Bone marrow smear. 250 by 250 pixels:
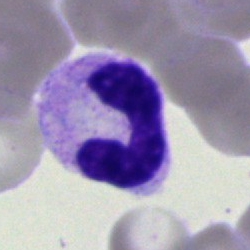
A polymorphonuclear neutrophil.